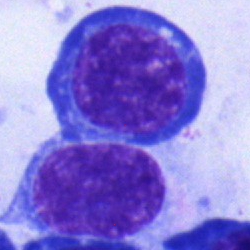Showing a nucleated red blood cell.